May-Grünwald-Giemsa stain · bone marrow aspirate smear — 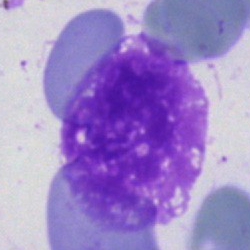Morphological class = artifact.